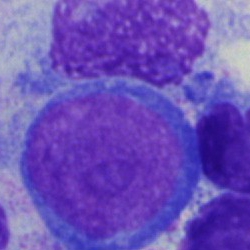The classification is pronormoblast.